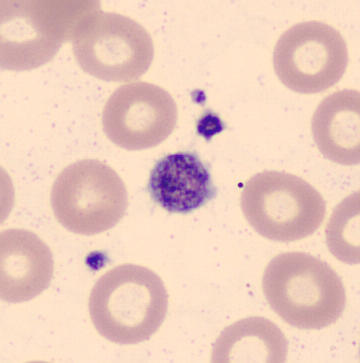

Image: Peripheral blood smear.

Showing a platelet (thrombocyte).